Bone marrow aspirate smear
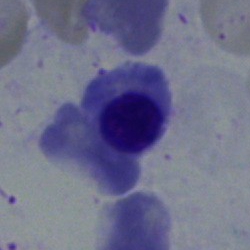

Q: What is the morphological classification of this cell?
A: An erythroblast.